Bone marrow aspirate smear — 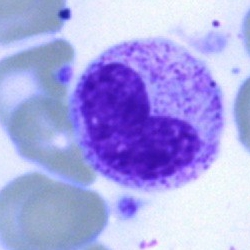 Q: What cell is this?
A: Band-form neutrophil.